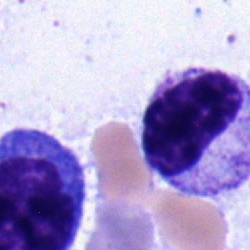

Morphological class: metamyelocyte.